40× objective, oil immersion · bone marrow smear · MGG-stained
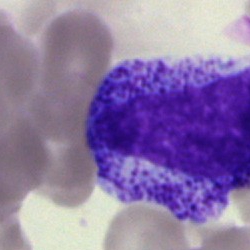

Classification — metamyelocyte.